100× oil immersion · peripheral blood film · Romanowsky-stained.
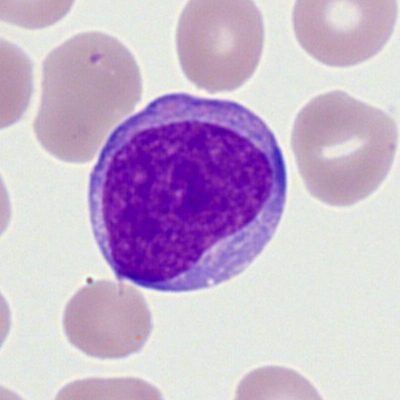 Morphology → myeloblast.